Bone marrow smear; 250 by 250 pixels; May-Grünwald-Giemsa stain: 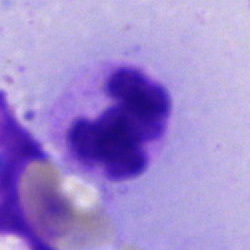Morphology consistent with a neutrophil (segmented).